40× objective, oil immersion. Bone marrow aspirate smear. 250×250:
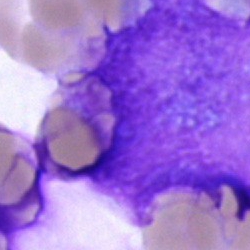

An artifact.